Bone marrow smear. Single-cell crop — 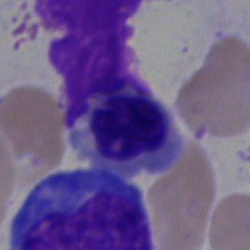

The cell shown is a normoblast.